Bone marrow aspirate smear: 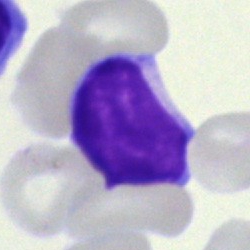

Cell at the center identified as a lymphocyte.